Bone marrow aspirate smear — 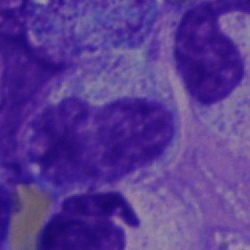 Specimen: bone marrow smear.
Cell: metamyelocyte.
Lineage: myeloid.